Image size 250×250. Brightfield, 40× oil-immersion objective. Bone marrow smear — 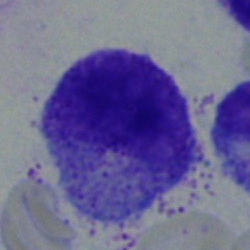
Cell at the center identified as a myelocyte.